Peripheral blood film: 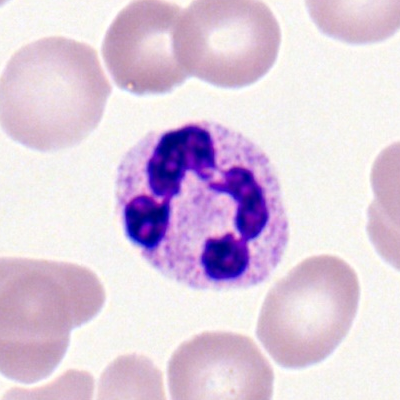Q: What type of cell is this?
A: This is a segmented neutrophil.